Bone marrow aspirate smear · field centered on one cell.
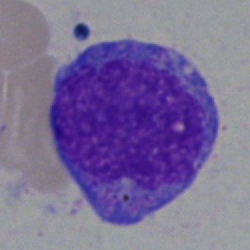
Impression → promyelocyte.